Bone marrow aspirate smear · May-Grünwald-Giemsa/Pappenheim stain:
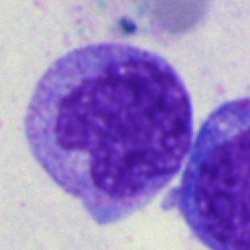Q: What is shown here?
A: This is a monocyte.